Bone marrow smear — 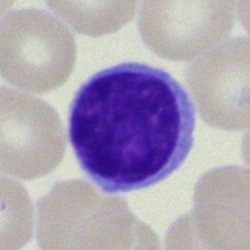
Classification — lymphocyte.